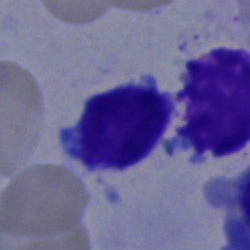 Q: Identify the cell.
A: Lymphocyte.